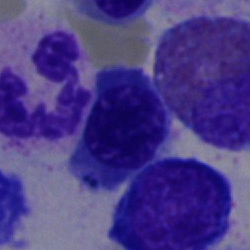 Specimen: bone marrow smear.
Classification: normoblast.
Lineage: erythroid.